Bone marrow aspirate smear.
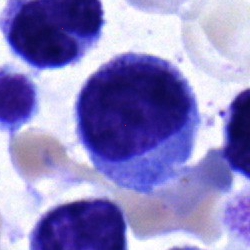 Impression — monocyte.